Bone marrow smear
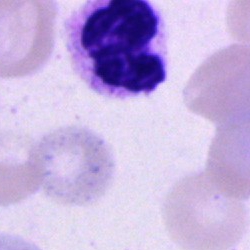

Morphological class = segmented neutrophil.